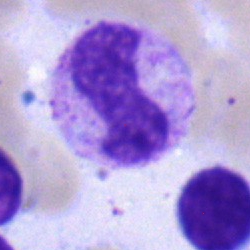

Showing a neutrophil (band).